Bone marrow smear · 40× objective, oil immersion:
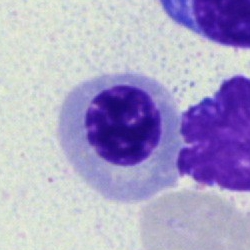 Classification: nucleated red blood cell.